Bone marrow smear: 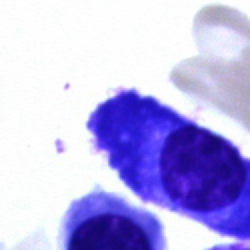

Q: What is shown here?
A: This is a plasma cell.